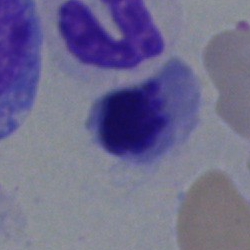Q: What is the morphological classification of this cell?
A: A nucleated red cell.